Bone marrow smear.
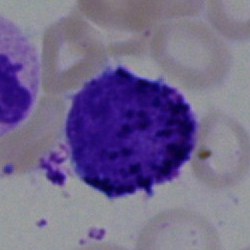 {"cell_type": "basophilic granulocyte"}